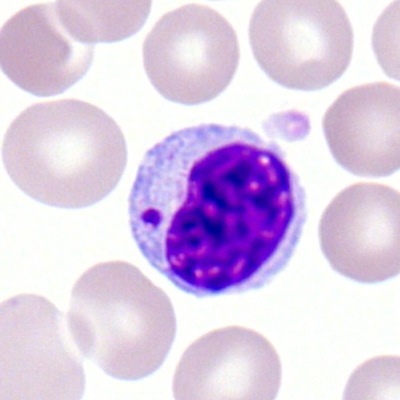

Typical lymphocyte.